Bone marrow smear; 40× oil immersion; May-Grünwald-Giemsa/Pappenheim stain:
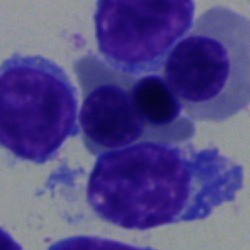

Q: Identify the cell.
A: It is a nucleated red cell.